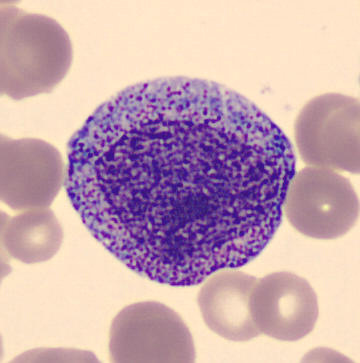

Acquisition: Peripheral blood smear.
Morphology → promyelocyte.